250×250 px · field centered on one cell · bone marrow aspirate smear
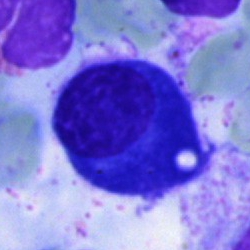 The cell shown is a plasmacyte.